Peripheral blood smear
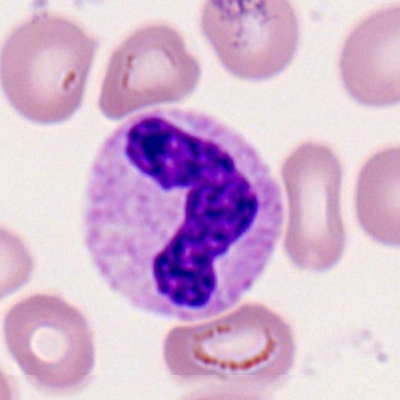 Q: What type of cell is this?
A: This is a segmented neutrophil.